May-Grünwald-Giemsa stain · cell of interest centered in the field · bone marrow aspirate smear — 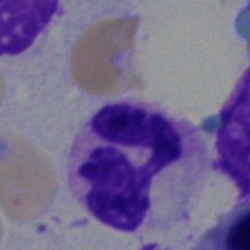
A neutrophil (segmented).